Bone marrow aspirate smear — 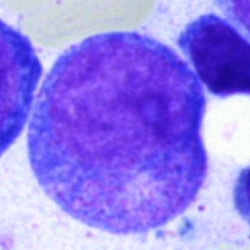

{"cell_type": "promyelocyte"}